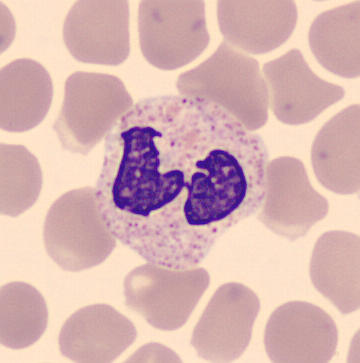Image: Peripheral blood smear.

This is a polymorphonuclear neutrophil.